Bone marrow smear. MGG-stained.
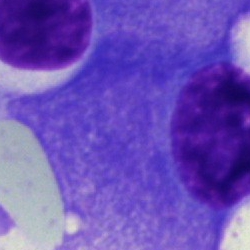

Cell type: plasmacyte.